Bone marrow smear — 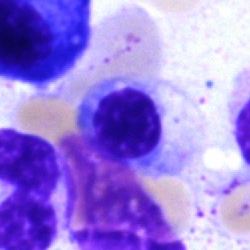

This is a nucleated red blood cell.